Bone marrow smear: 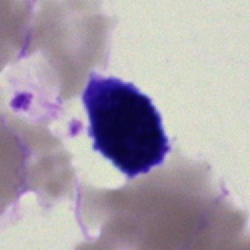 Cell: artifact.